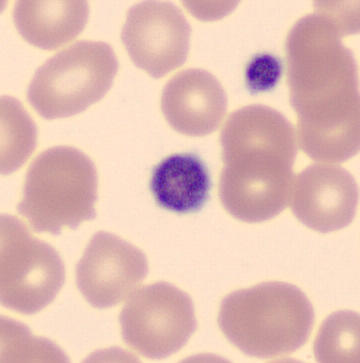

Acquisition: Image size 360×363; CellaVision DM96 digital cell image; peripheral blood film. Thrombocyte.